Bone marrow aspirate smear; field centered on one cell — 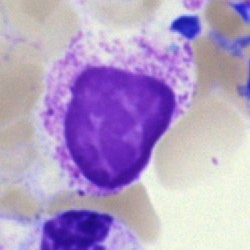

Q: What cell is this?
A: A myelocyte.